Bone marrow smear:
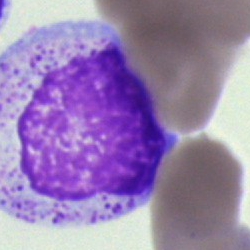

Morphology — myelocyte.